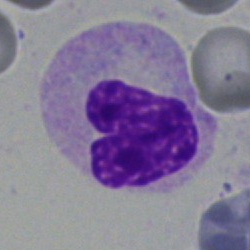 Bone marrow aspirate smear, cell at the center — segmented neutrophil.